Brightfield microscopy, 40× oil immersion · MGG-stained · bone marrow smear:
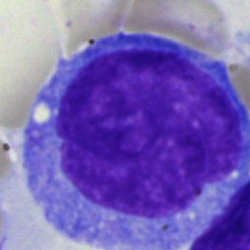

The morphological class is blast.